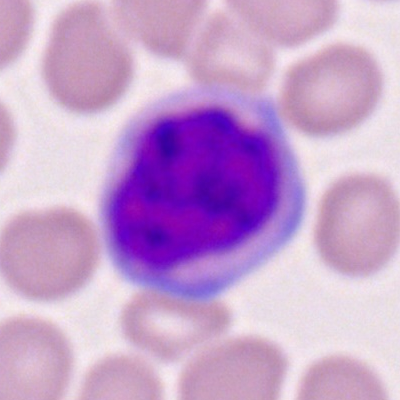A monocyte.